Bone marrow aspirate smear.
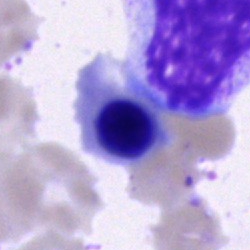

A nucleated red cell.